Bone marrow aspirate smear. Cropped around one cell.
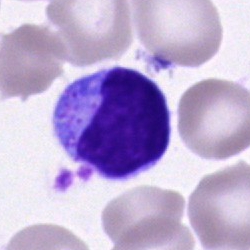
Specimen: bone marrow aspirate smear.
Cell: lymphocyte.